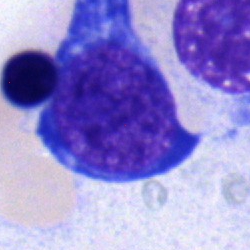 The classification is pronormoblast.